Bone marrow aspirate smear · field centered on one cell
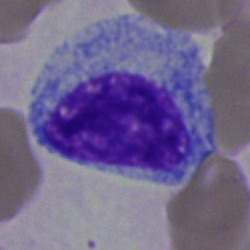Cell at the center identified as a myelocyte.